Bone marrow aspirate smear · cell of interest centered in the field · Pappenheim-stained.
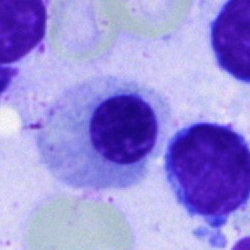

Morphology consistent with a nucleated red blood cell.